Bone marrow smear: 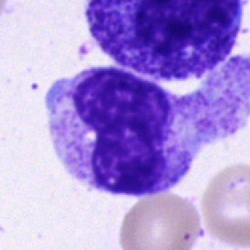 A metamyelocyte.